Field centered on one cell · brightfield microscopy, 40× oil immersion · bone marrow aspirate smear — 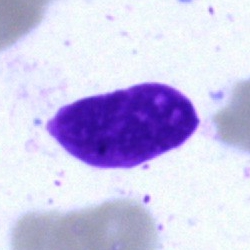Morphological class — artifact.